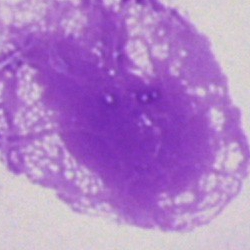
Morphology — artefact.